Bone marrow aspirate smear; MGG-stained; cell of interest centered in the field — 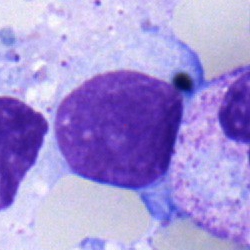 Morphology consistent with a lymphocyte.